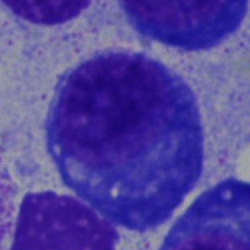

Morphology → plasma cell.